Bone marrow smear. 40× oil immersion. Pappenheim-stained: 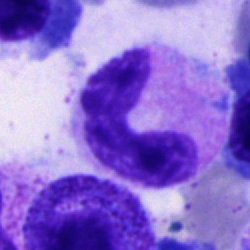

Cell at the center identified as a band-form neutrophil.